Cropped around one cell; peripheral blood film.
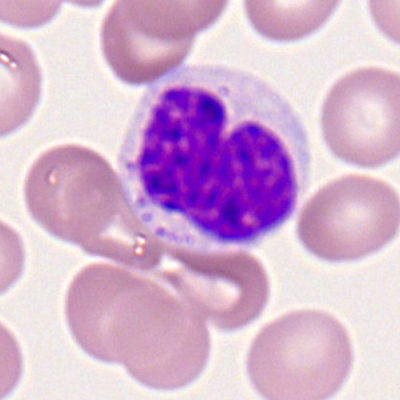 Morphological class — neutrophil (segmented).